Bone marrow aspirate smear · 40× oil immersion · Pappenheim-stained: 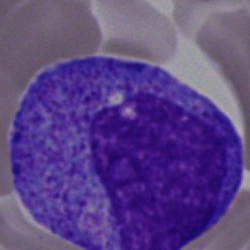

Q: What cell is this?
A: A progranulocyte.